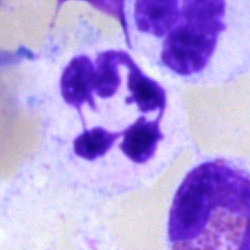
Q: Which cell type is shown here?
A: This is a neutrophil (segmented).